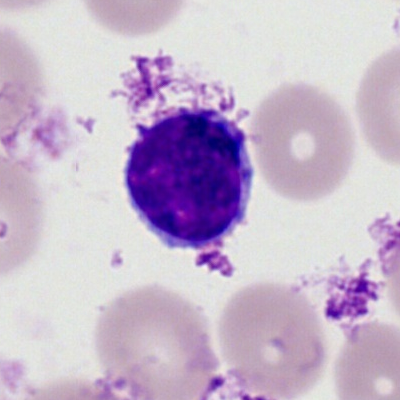Peripheral blood film, cell at the center — lymphocyte.